Pappenheim-stained. Brightfield microscopy, 40× oil immersion. Bone marrow smear.
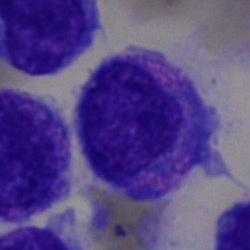
Cell type = blast.